40× oil immersion. Pappenheim-stained. Bone marrow smear:
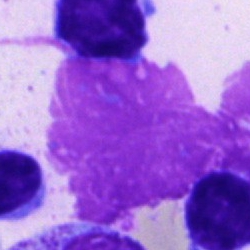

Q: What is shown here?
A: An artefact.